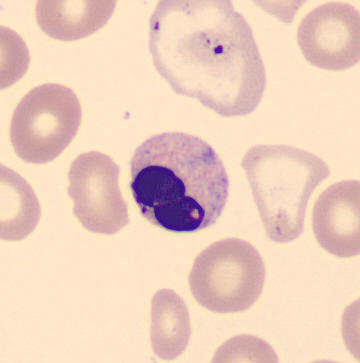

An erythroblast.